Bone marrow smear — 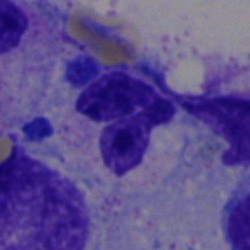
Specimen: bone marrow aspirate smear.
Morphological class: neutrophil (segmented).
Lineage: myeloid.